Bone marrow smear
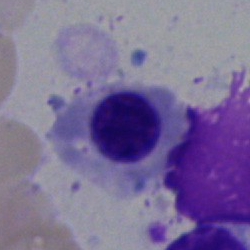 Showing a nucleated red cell.